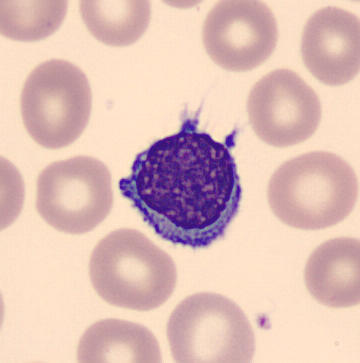

CellaVision DM96; May Grünwald-Giemsa stain; peripheral blood film.
{"cell_type": "lymphocyte", "lineage": "lymphoid"}